Bone marrow smear
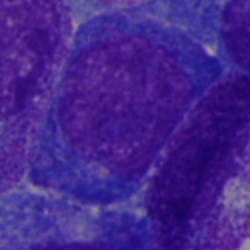

Q: Identify the cell.
A: This is a nucleated red blood cell.